Bone marrow smear:
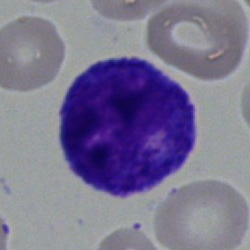

Q: What is shown here?
A: This is a progranulocyte.